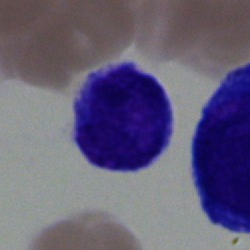

The morphological class is lymphocyte.